Single-cell crop · bone marrow smear · Pappenheim-stained: 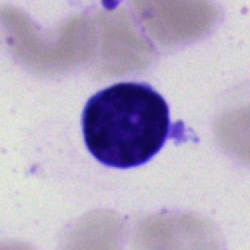Q: What is the morphological classification of this cell?
A: Lymphocyte.